Peripheral blood film
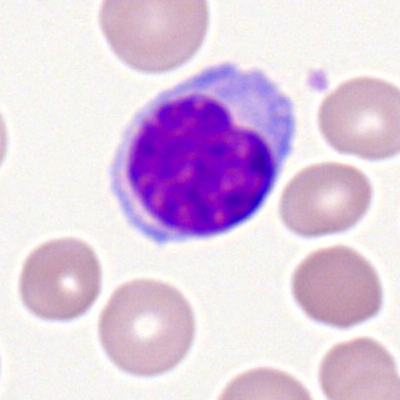
Cell type = typical lymphocyte.